Bone marrow smear:
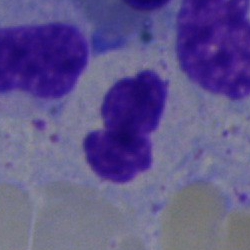

A polymorphonuclear neutrophil.